Bone marrow smear: 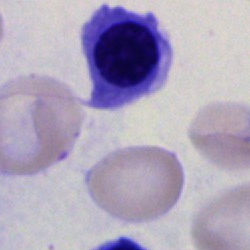 Morphology → erythroblast.